Bone marrow smear — 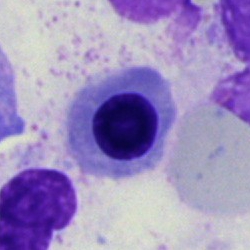
{"cell_type": "normoblast", "lineage": "erythroid"}